Cell of interest centered in the field; bone marrow aspirate smear; May-Grünwald-Giemsa stain:
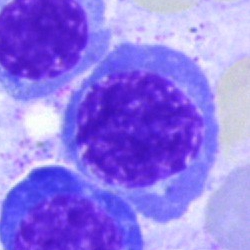

Erythroblast.